Peripheral blood smear: 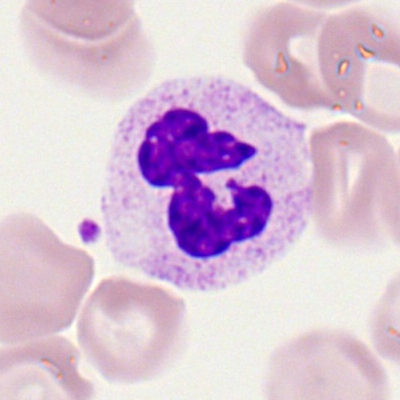

{"cell_type": "segmented neutrophil", "lineage": "myeloid"}